Bone marrow smear: 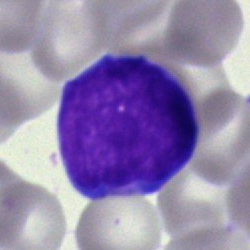 Morphology consistent with a blast cell.